Bone marrow aspirate smear: 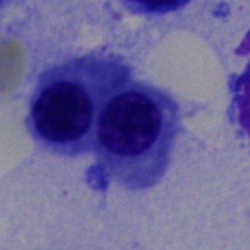

Q: What cell is this?
A: This is a nucleated red cell.